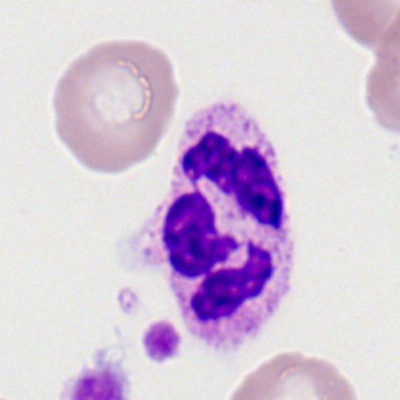
Cell = polymorphonuclear neutrophil.